Brightfield, 40× oil-immersion objective · bone marrow smear:
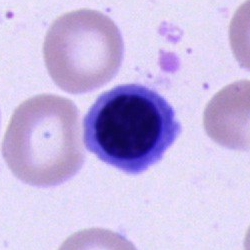
Specimen: bone marrow aspirate smear.
Classification: erythroblast.